Bone marrow aspirate smear — 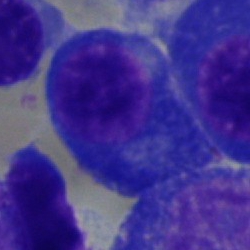This is a plasma cell.